Bone marrow aspirate smear — 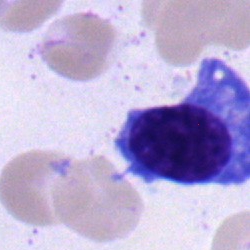

{"cell_type": "plasmacyte"}